Bone marrow smear — 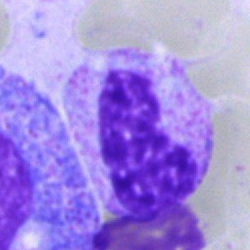

Specimen: bone marrow smear.
Morphological class: band-form neutrophil.
Lineage: myeloid.